Bone marrow aspirate smear — 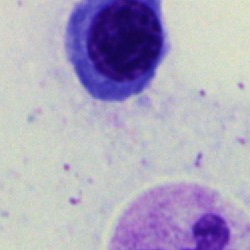
Erythroblast.